Bone marrow smear: 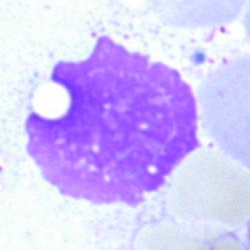 Cell — artefact.